Field centered on one cell; bone marrow smear; brightfield microscopy, 40× oil immersion:
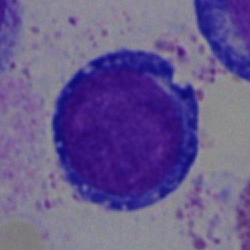
Cell = proerythroblast.